Bone marrow aspirate smear:
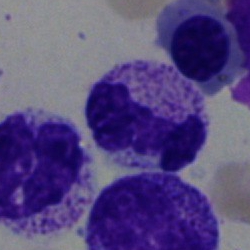 Classification = stab cell.